Bone marrow smear; 250×250 px.
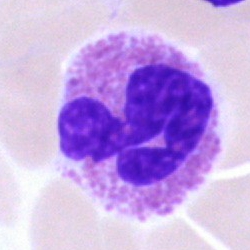
Showing an eosinophilic granulocyte.